Bone marrow smear.
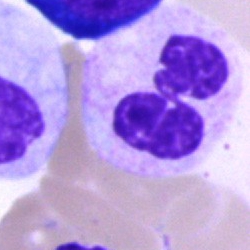 Cell: polymorphonuclear neutrophil.